Bone marrow smear; MGG-stained; cropped around one cell: 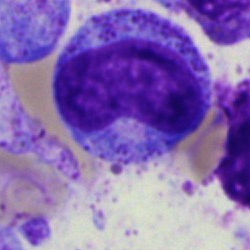
Q: Which cell type is shown here?
A: Progranulocyte.